Bone marrow aspirate smear
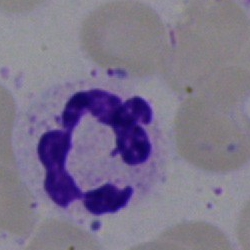The cell shown is a polymorphonuclear neutrophil.